Bone marrow smear: 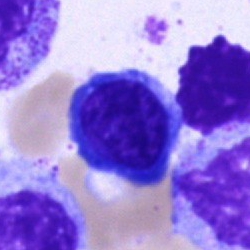

Q: Identify the cell.
A: This is a nucleated red cell.